Brightfield microscopy, 40× oil immersion; bone marrow aspirate smear:
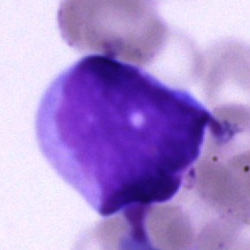
Q: Which cell type is shown here?
A: This is a blast.